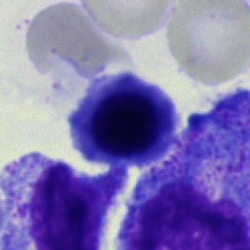

A nucleated red blood cell on a bone marrow smear.